250 by 250 pixels; bone marrow smear.
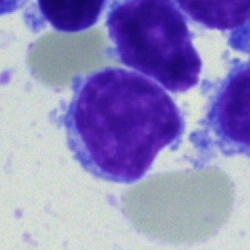Showing a lymphocyte.